250×250; bone marrow smear
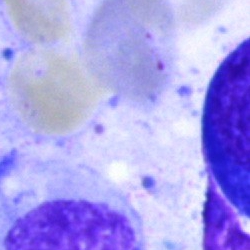

This is an artefact.